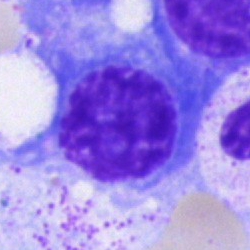
Specimen: bone marrow smear.
Cell type: plasmacyte.